Bone marrow smear:
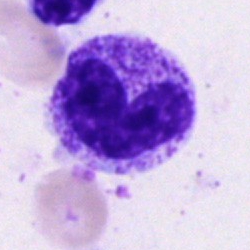 Q: Identify the cell.
A: It is a band neutrophil.